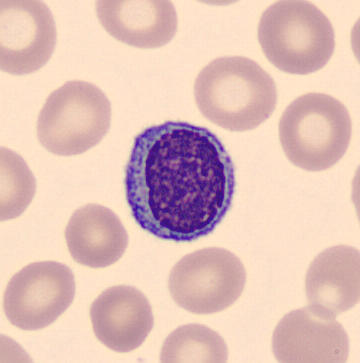
Peripheral blood film, cell at the center — lymphocyte.